Bone marrow aspirate smear. MGG-stained.
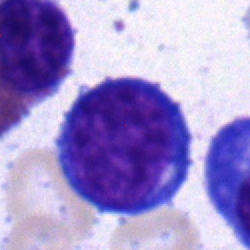
Morphological class = normoblast.